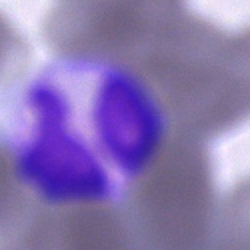 Bone marrow aspirate smear, cell at the center — unidentifiable cell.